Cropped around one cell · bone marrow smear: 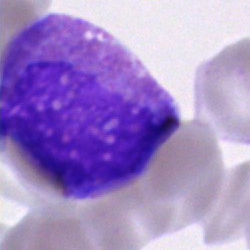
{"cell_type": "eosinophilic granulocyte", "lineage": "myeloid"}